Bone marrow aspirate smear: 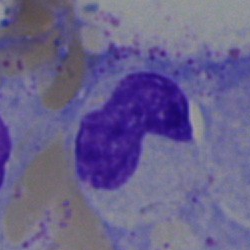 Q: What cell is this?
A: It is a band-form neutrophil.